Single-cell crop · 250×250 px · bone marrow smear.
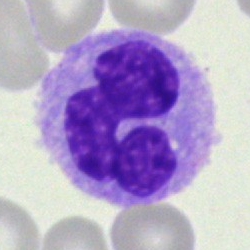 The classification is monocyte.